Bone marrow smear
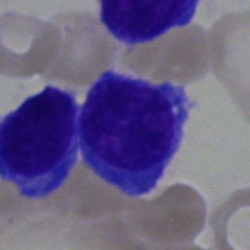

{"cell_type": "plasma cell", "lineage": "lymphoid"}